Brightfield, 40× oil-immersion objective; bone marrow smear; field centered on one cell
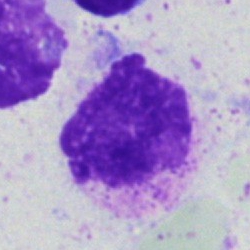The morphological class is artefact.